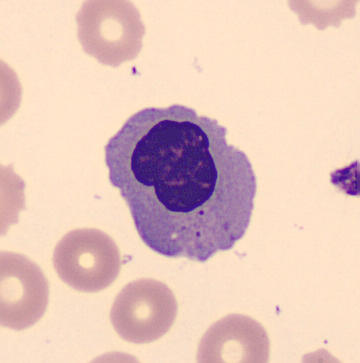Acquisition: Peripheral blood smear.
Identified as a nucleated red cell.